250×250. Bone marrow aspirate smear: 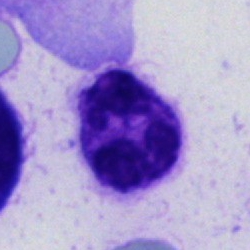
Specimen: bone marrow aspirate smear.
Cell type: neutrophil (segmented).
Lineage: myeloid.